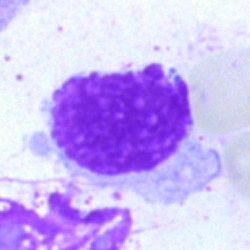
Q: What is shown here?
A: Artifact.